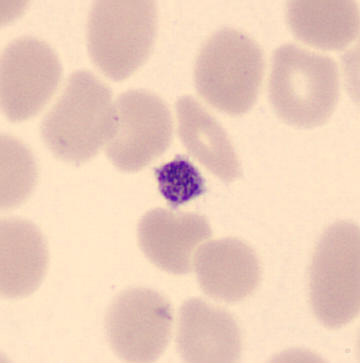

Specimen: peripheral blood smear.
Cell type: platelet (thrombocyte).